Peripheral blood film. Field centered on one cell:
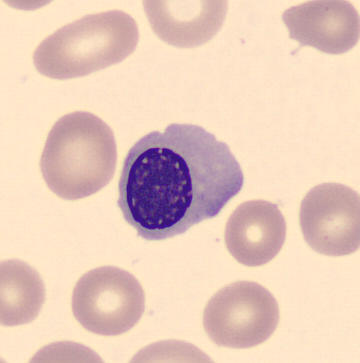

Specimen: peripheral blood film.
Morphological class: erythroblast.